Bone marrow smear. 40× objective, oil immersion.
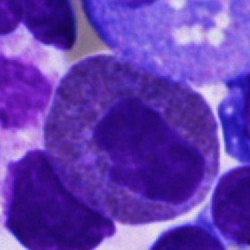
Classification — eosinophil.